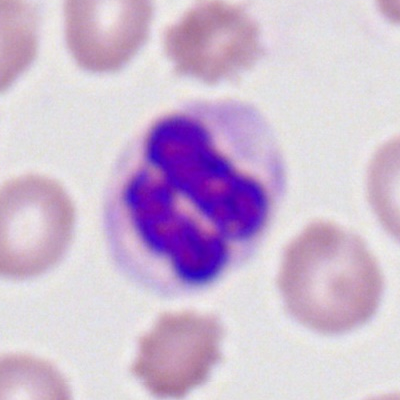
Cell = polymorphonuclear neutrophil.